Peripheral blood smear; 400 by 400 pixels:
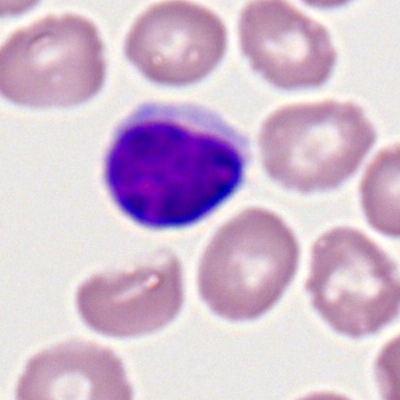

Morphology consistent with a lymphocyte.